Bone marrow aspirate smear: 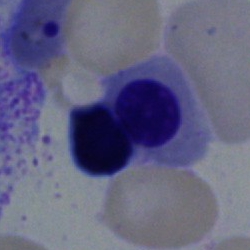

This is a nucleated red blood cell.